Bone marrow smear; image size 250×250; May-Grünwald-Giemsa stain: 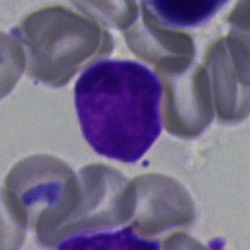
Morphology — lymphocyte.